250×250 px; brightfield microscopy, 40× oil immersion; bone marrow smear — 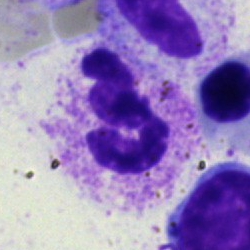Impression — neutrophil (segmented).